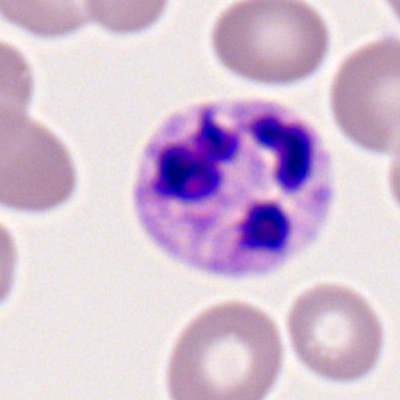

Q: What type of cell is this?
A: This is a neutrophil (segmented).